Bone marrow aspirate smear — 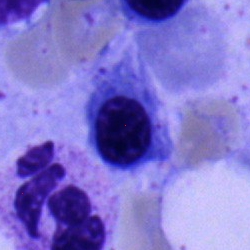 {"cell_type": "normoblast"}